Bone marrow smear
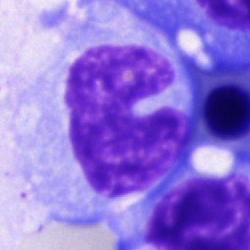

Monocyte.